250×250 px. May-Grünwald-Giemsa/Pappenheim stain. Bone marrow smear:
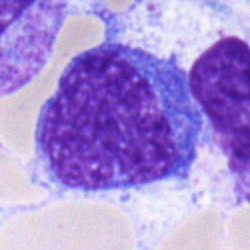 Cell type: monocyte.